Bone marrow aspirate smear. Field centered on one cell.
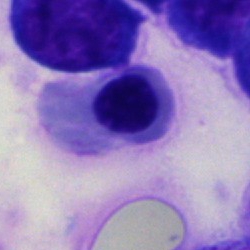
An erythroblast.